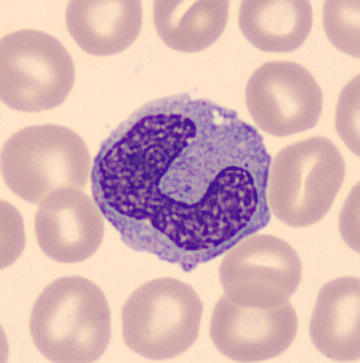
Peripheral blood smear · image size 360×363 · MGG stain.
Identified as a monocyte.